Peripheral blood smear
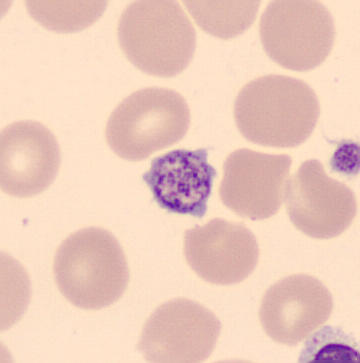{"cell_type": "platelet (thrombocyte)"}